Bone marrow smear — 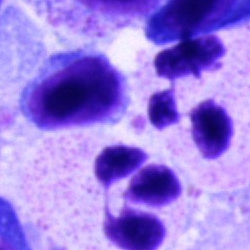
The cell type is polymorphonuclear neutrophil.